Bone marrow aspirate smear — 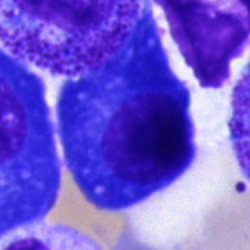A plasma cell.